Bone marrow aspirate smear:
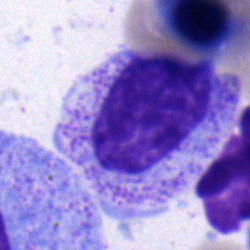 Myelocyte.